Bone marrow aspirate smear — 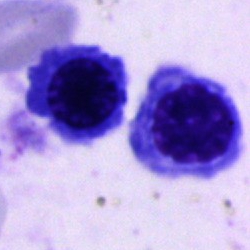 Q: What type of cell is this?
A: An erythroblast.